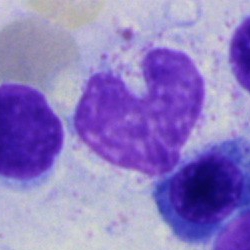 A band-form neutrophil on a bone marrow smear.